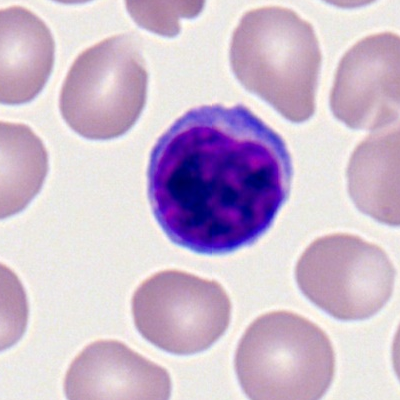 Impression → lymphocyte.